Bone marrow aspirate smear — 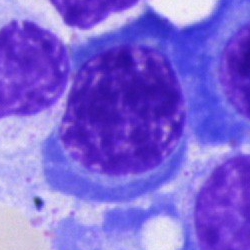Cell type: nucleated red cell.